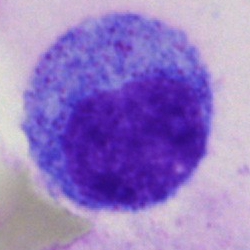Morphological class = progranulocyte.